Bone marrow aspirate smear. 250 by 250 pixels:
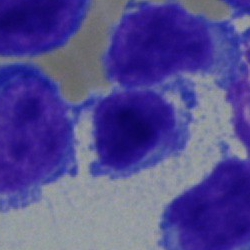

Impression — lymphocyte.